Bone marrow smear:
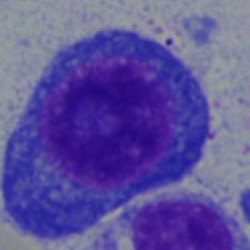Morphological class = plasmacyte.